Bone marrow aspirate smear; Pappenheim-stained — 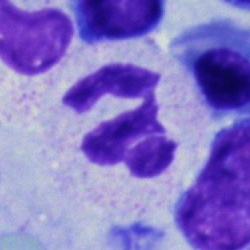

The cell shown is a segmented neutrophil.